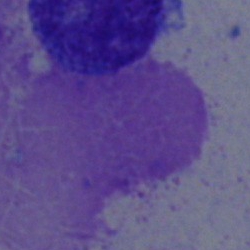

Cell at the center identified as an artefact.